Bone marrow smear
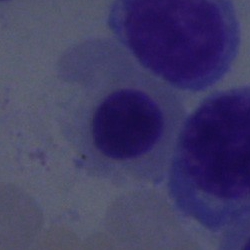
Showing an erythroblast.